Bone marrow aspirate smear. MGG-stained. Image size 250×250.
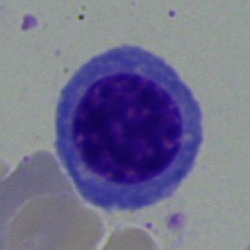{"cell_type": "nucleated red cell", "lineage": "erythroid"}